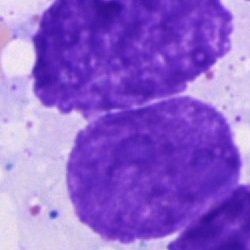
Specimen: bone marrow smear.
Cell type: artefact.